May-Grünwald-Giemsa/Pappenheim stain; bone marrow aspirate smear; cell of interest centered in the field: 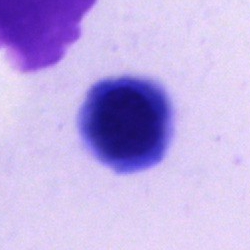
Cell type: artifact.